Bone marrow smear; brightfield microscopy, 40× oil immersion.
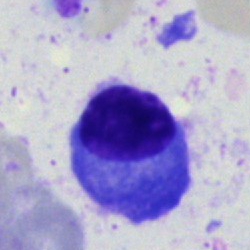
Specimen: bone marrow smear.
Cell type: plasmacyte.